Bone marrow aspirate smear: 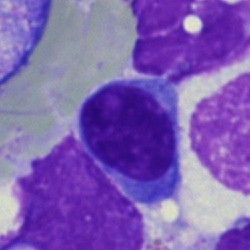
This is a lymphocyte.